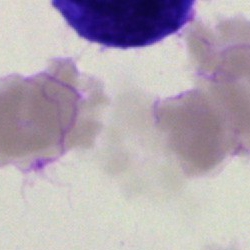
Single-cell crop from a bone marrow smear: artefact.